Bone marrow smear; Pappenheim-stained: 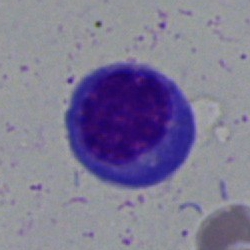
Cell type — erythroblast.